Bone marrow smear — 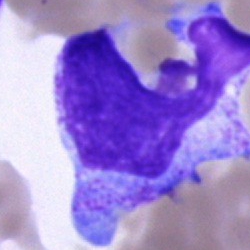

Q: What is shown here?
A: This is an artifact.